Bone marrow smear
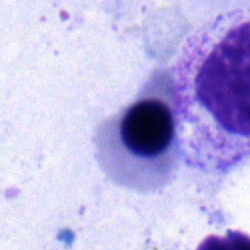

Morphology consistent with a nucleated red blood cell.